Bone marrow smear: 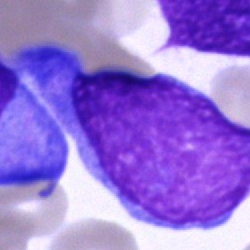Showing a blast.